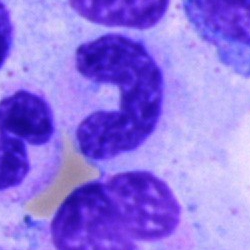

Classification — band-form neutrophil.